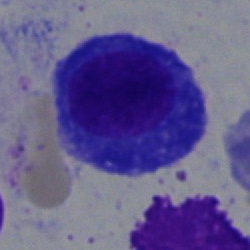 Q: What is the morphological classification of this cell?
A: A plasma cell.